Brightfield microscopy, 40× oil immersion · bone marrow smear: 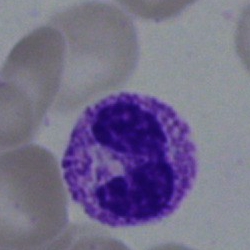
Classification — neutrophil (band).